250 by 250 pixels; bone marrow aspirate smear; brightfield, 40× oil-immersion objective: 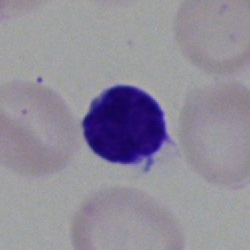
Classification: lymphocyte.